250×250; brightfield, 40× oil-immersion objective; bone marrow aspirate smear — 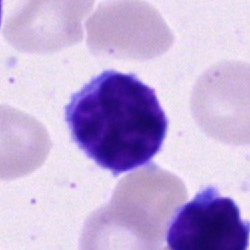

Lymphocyte.